250×250 px. Bone marrow smear: 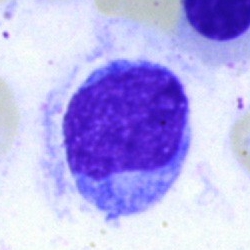
Specimen: bone marrow aspirate smear.
Cell: lymphocyte.
Lineage: lymphoid.